250×250 px · bone marrow smear · field centered on one cell.
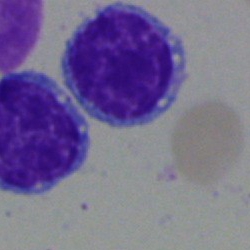

A lymphocyte.